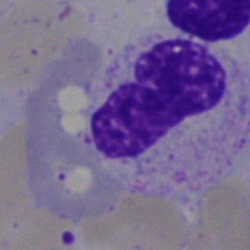 The cell type is neutrophil (segmented).